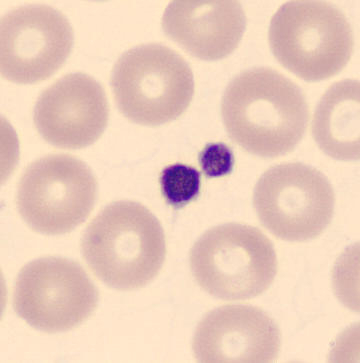 Q: What is this?
A: This is a platelet. Image: Peripheral blood film.